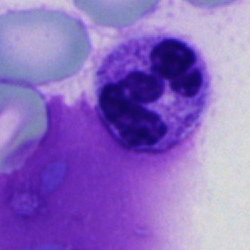Cell — polymorphonuclear neutrophil.